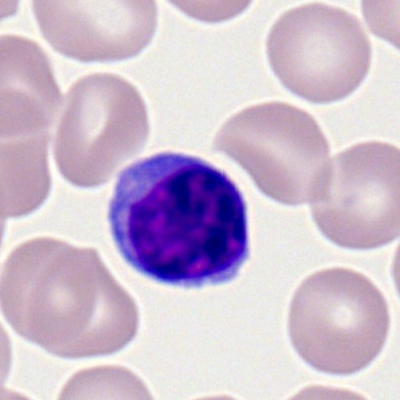
Impression — lymphocyte.